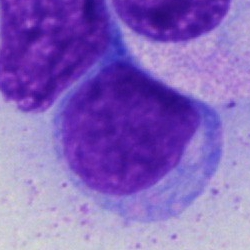

Classification = blast cell.